Peripheral blood film:
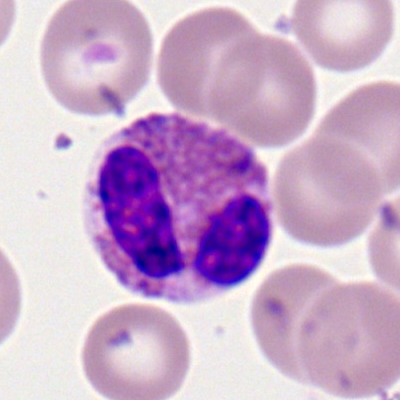
Cell type = eosinophil.